Bone marrow smear: 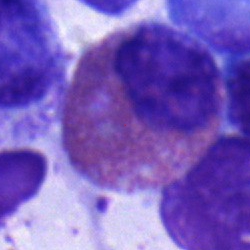 Classification: eosinophilic granulocyte.